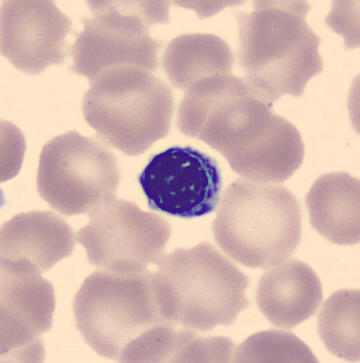 Specimen: peripheral blood film.
Cell: nucleated red blood cell. MGG-stained; image size 360×363.